Bone marrow smear
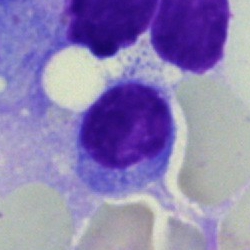
Cell: lymphocyte.